Image size 400×400; 100× objective, oil immersion; peripheral blood film.
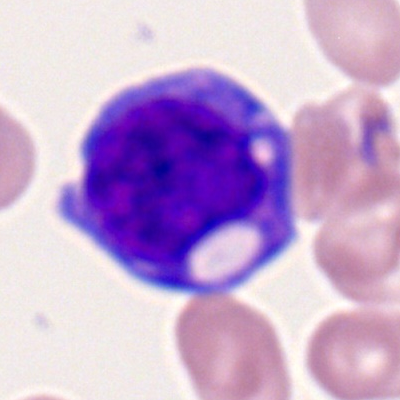
Showing a myeloblast.